Bone marrow aspirate smear — 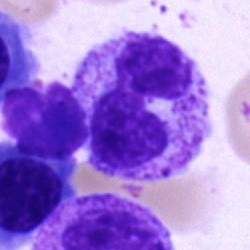

Specimen: bone marrow smear.
Cell type: polymorphonuclear neutrophil.